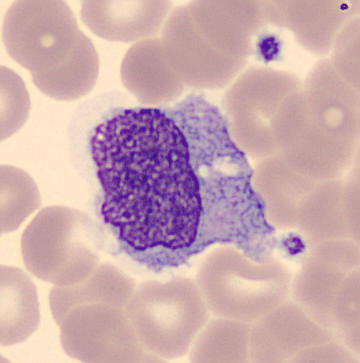 Classification: monocyte.